Bone marrow aspirate smear
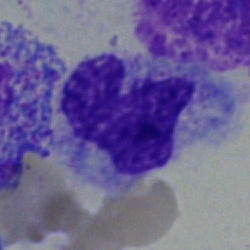

Impression — monocyte.